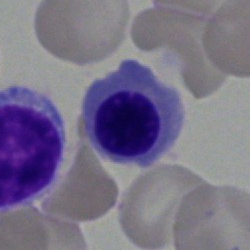Morphology — normoblast.